Bone marrow aspirate smear; brightfield, 40× oil-immersion objective: 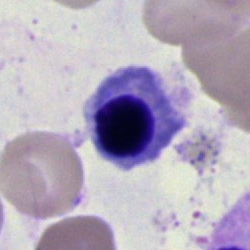
The cell shown is an erythroblast.